Bone marrow aspirate smear · 40× objective, oil immersion — 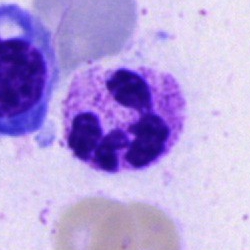

Q: Identify the cell.
A: Neutrophil (segmented).